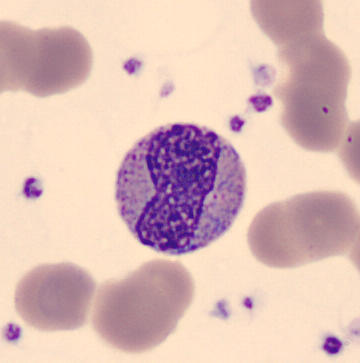

Cell = metamyelocyte.